Single-cell crop · bone marrow aspirate smear · May-Grünwald-Giemsa/Pappenheim stain: 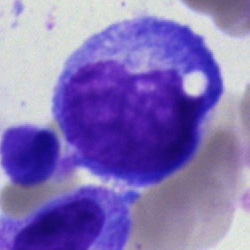
Cell = monocyte.